Bone marrow smear.
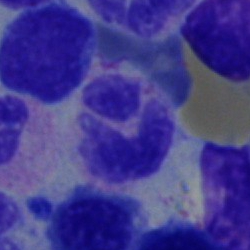The classification is polymorphonuclear neutrophil.